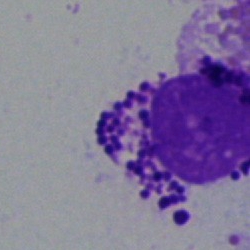 Specimen: bone marrow smear.
Classification: basophilic granulocyte.